Bone marrow aspirate smear. May-Grünwald-Giemsa stain: 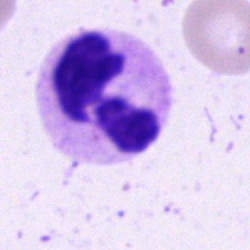 {"cell_type": "polymorphonuclear neutrophil", "lineage": "myeloid"}